Pappenheim-stained. Bone marrow aspirate smear — 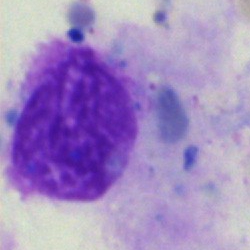 Artifact.